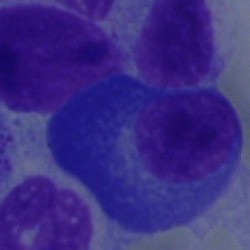

Cell — plasmacyte.